Bone marrow smear:
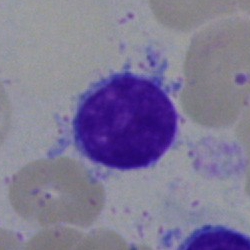 Lymphocyte.